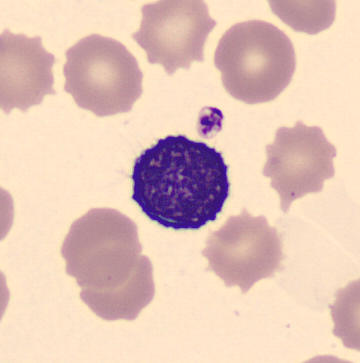Single-cell crop · CellaVision DM96 digital cell image.
Specimen: peripheral blood smear.
Cell type: lymphocyte.